Bone marrow smear — 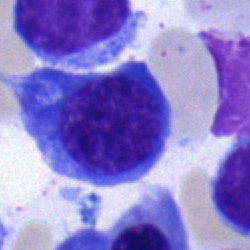
Impression → nucleated red blood cell.